Bone marrow aspirate smear: 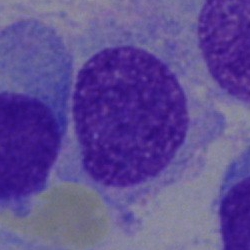

Impression → plasmacyte.